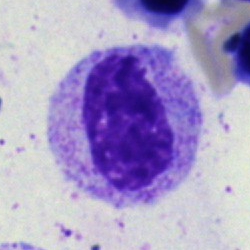 {"cell_type": "myelocyte"}